Bone marrow smear.
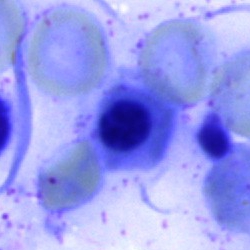Cell = nucleated red blood cell.